Bone marrow smear — 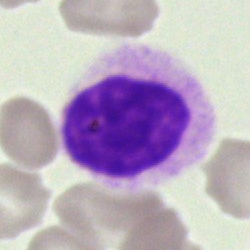

The classification is artifact.